Bone marrow smear: 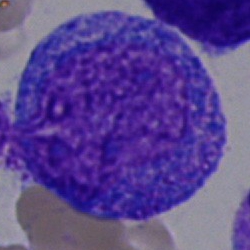

Cell: progranulocyte.